May-Grünwald-Giemsa/Pappenheim stain; bone marrow aspirate smear.
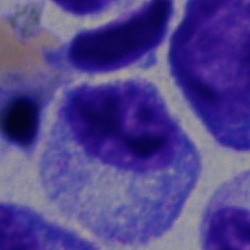 Morphological class: myelocyte.